250×250 px · bone marrow smear · cropped around one cell:
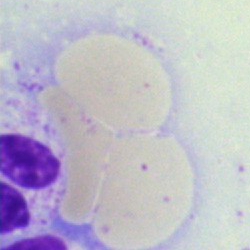 Specimen: bone marrow smear.
Cell: artifact.